Bone marrow aspirate smear · field centered on one cell · May-Grünwald-Giemsa/Pappenheim stain
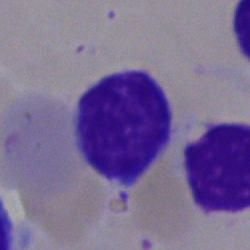
{"cell_type": "lymphocyte", "lineage": "lymphoid"}